250×250 px; bone marrow aspirate smear — 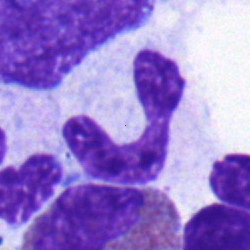Morphological class = neutrophil (band).